Peripheral blood smear; Romanowsky-stained — 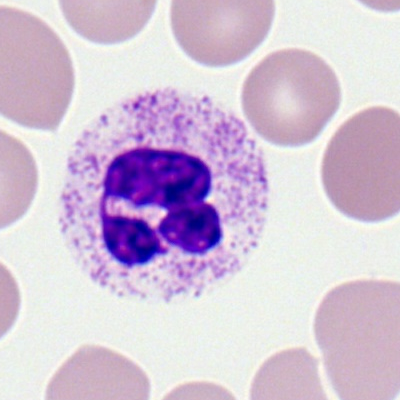

Cell at the center identified as a polymorphonuclear neutrophil.